Bone marrow aspirate smear · May-Grünwald-Giemsa stain: 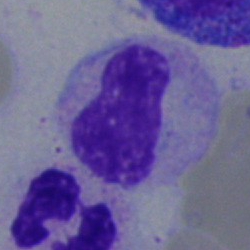 Showing a band-form neutrophil.